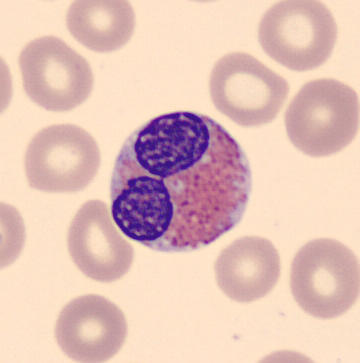
Showing an eosinophil. Acquisition: Peripheral blood smear.